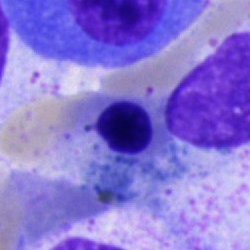Single-cell crop from a bone marrow smear: normoblast.